Peripheral blood film:
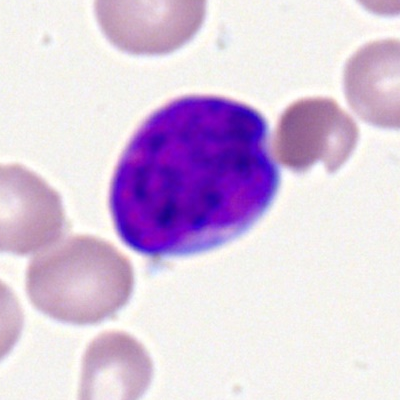

Classification: myeloid blast.